Bone marrow aspirate smear. 250×250 px. May-Grünwald-Giemsa stain — 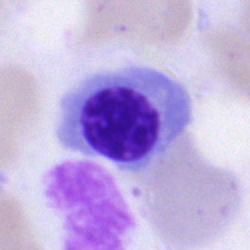

The cell is erythroblast.